Bone marrow smear — 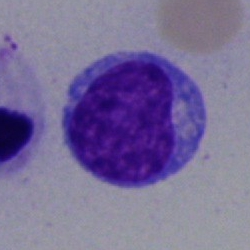

Morphology consistent with a blast cell.